Bone marrow aspirate smear — 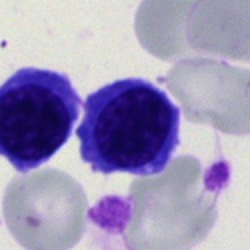 Nucleated red cell.